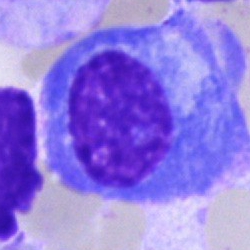
Morphology → plasma cell.